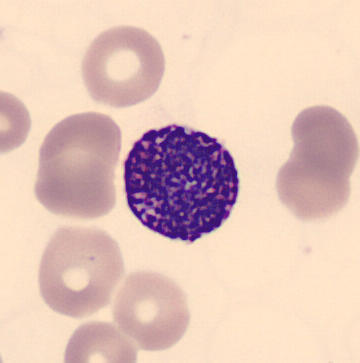

Q: What cell is this?
A: This is a basophilic granulocyte.

Acquisition: Image size 360×363; peripheral blood film.